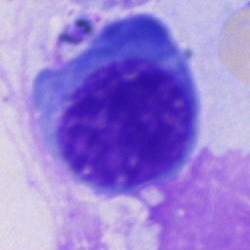 Morphology consistent with an erythroblast.